Bone marrow smear — 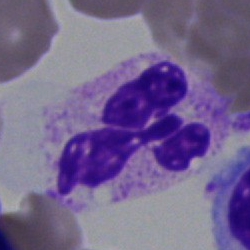Classification — neutrophil (segmented).